Bone marrow aspirate smear. May-Grünwald-Giemsa stain. Cropped around one cell.
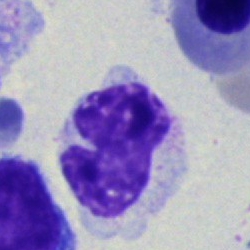

{"cell_type": "band-form neutrophil", "lineage": "myeloid"}